Bone marrow smear — 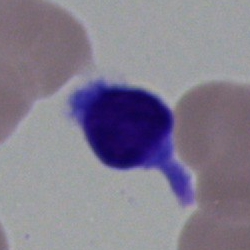{"cell_type": "lymphocyte", "lineage": "lymphoid"}